Bone marrow smear. Brightfield, 40× oil-immersion objective: 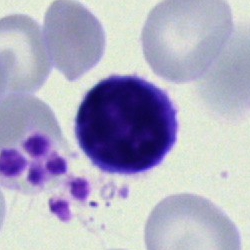

Lymphocyte.